Bone marrow smear; brightfield microscopy, 40× oil immersion: 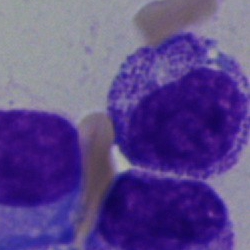 Cell at the center identified as a myelocyte.